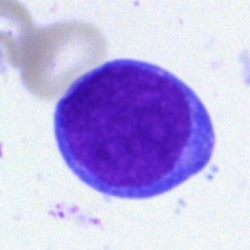
Morphology — blast.